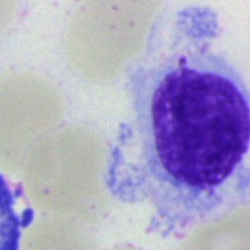This is a hairy cell.